Peripheral blood smear; 400×400:
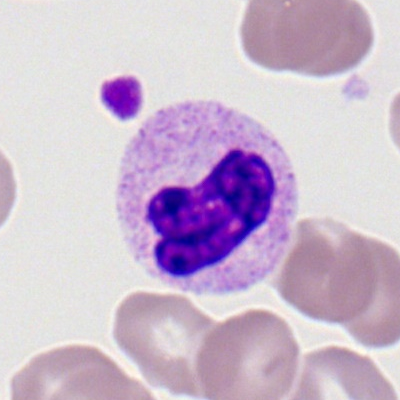Cell at the center identified as a polymorphonuclear neutrophil.